Bone marrow aspirate smear. 250 by 250 pixels.
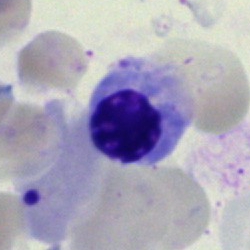

Showing a nucleated red blood cell.